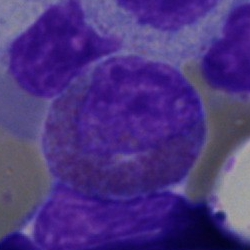 Q: What is the morphological classification of this cell?
A: Eosinophilic granulocyte.